Peripheral blood smear.
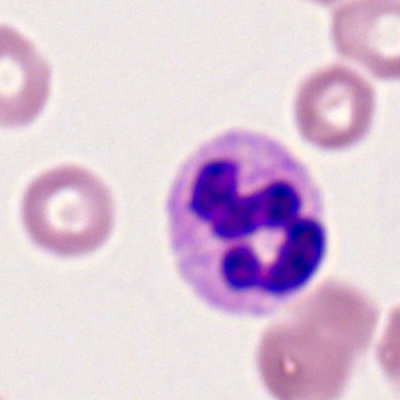 Impression — segmented neutrophil.